Single-cell crop. Bone marrow aspirate smear — 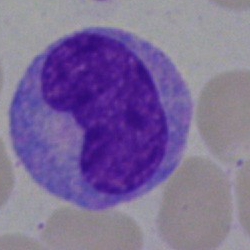

Morphological class — monocyte.